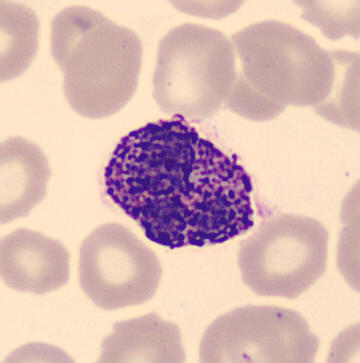

Q: What is shown here?
A: Basophil.